Bone marrow aspirate smear:
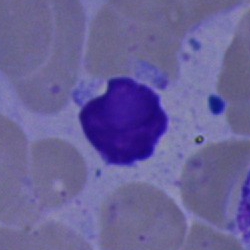
Showing a lymphocyte.